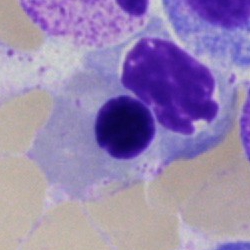
An erythroblast.